Bone marrow aspirate smear: 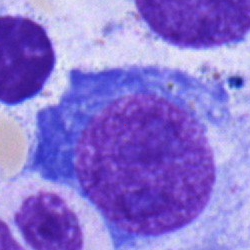
Pronormoblast.